40× objective, oil immersion; cropped around one cell; bone marrow smear:
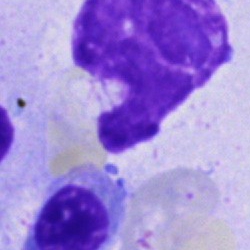
Cell type = unidentifiable cell.